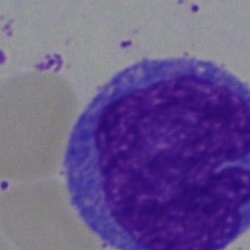
Specimen: bone marrow aspirate smear.
Classification: monocyte.